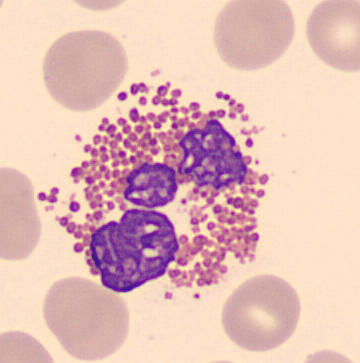Morphology consistent with an eosinophilic granulocyte.